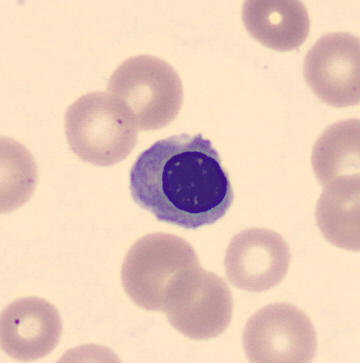Erythroblast.